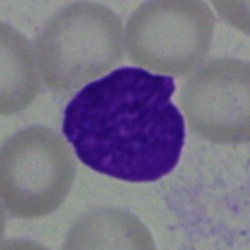
Q: What is shown here?
A: It is an artefact.